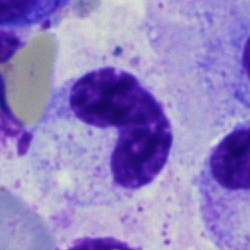
Single-cell crop from a bone marrow smear: band neutrophil.